Bone marrow smear. 40× oil immersion.
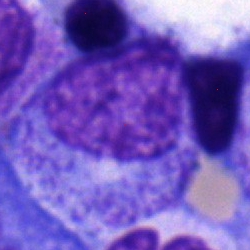
Impression — promyelocyte.